40× oil immersion. Bone marrow smear: 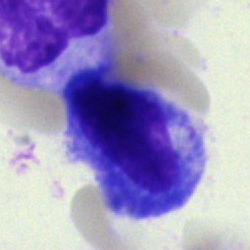
Cell: monocyte.